Cropped around one cell; bone marrow aspirate smear:
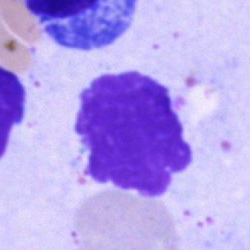 Q: What is shown here?
A: An artifact.